Bone marrow aspirate smear:
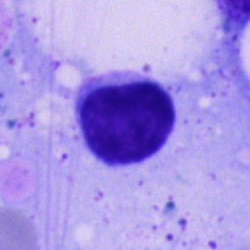Morphological class: lymphocyte.